Image size 400×400. 100× objective, oil immersion. Peripheral blood smear:
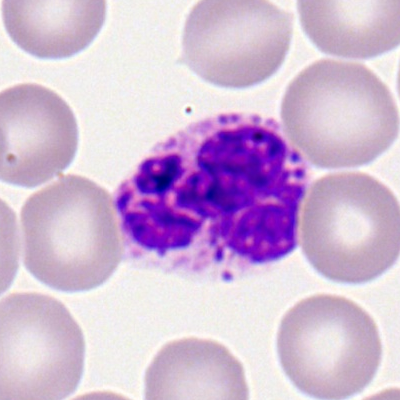Cell at the center identified as a basophilic granulocyte.